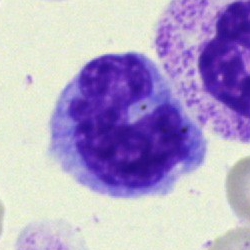Specimen: bone marrow smear.
Cell type: monocyte.
Lineage: myeloid.